Bone marrow smear — 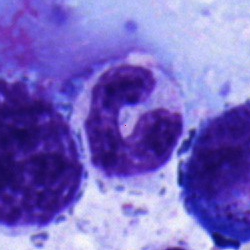
The cell is band-form neutrophil.